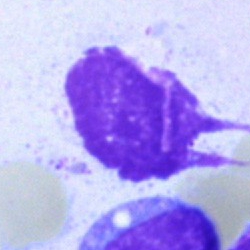

Artifact.